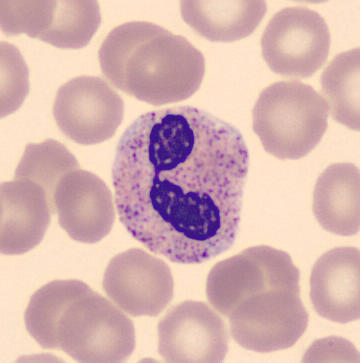

Q: What is shown here?
A: This is a neutrophil (segmented).